Bone marrow aspirate smear: 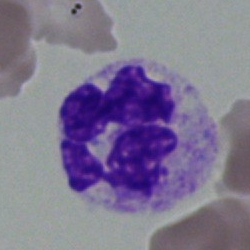The cell type is segmented neutrophil.